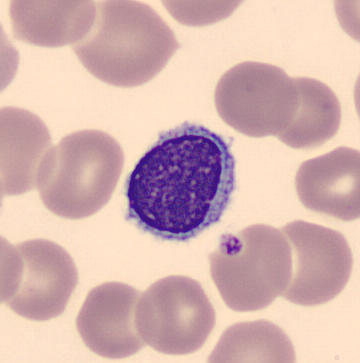 Image: Peripheral blood smear · automated cell imaging (CellaVision DM96). The classification is lymphocyte.